40× objective, oil immersion; bone marrow smear — 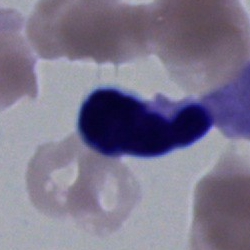
The cell shown is an artifact.